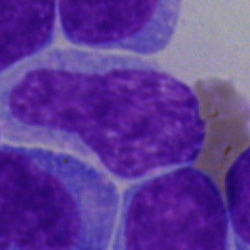
Q: What is shown here?
A: Blast.